Bone marrow aspirate smear
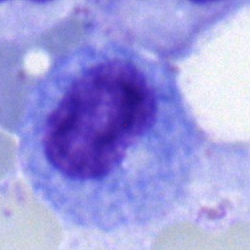
Impression — myelocyte.